Bone marrow smear; Pappenheim-stained.
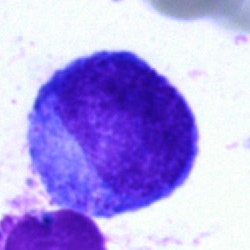 Q: Which cell type is shown here?
A: A blast.